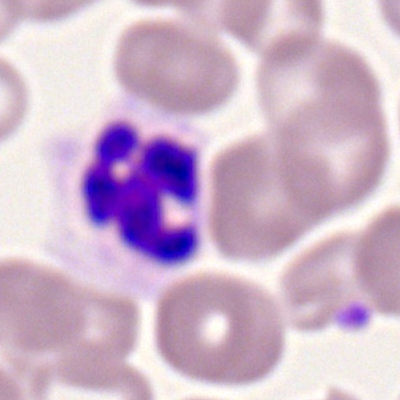
Specimen: peripheral blood smear.
Classification: segmented neutrophil.